Peripheral blood smear: 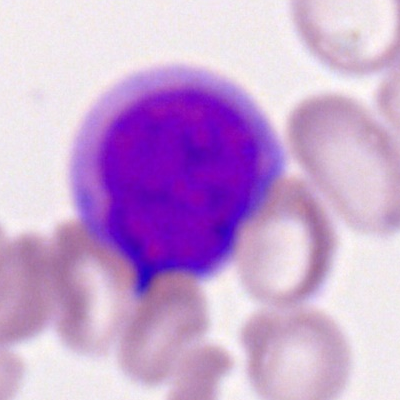The cell shown is a myeloblast.